Cell of interest centered in the field; bone marrow aspirate smear:
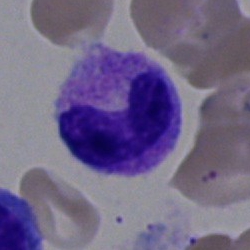

The classification is stab cell.